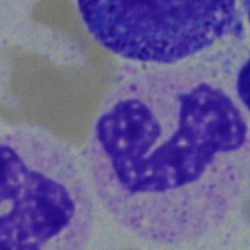{"cell_type": "stab cell", "lineage": "myeloid"}